Bone marrow smear
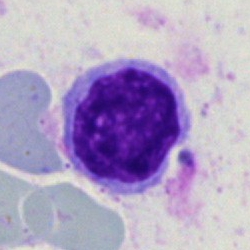

Morphology consistent with a lymphocyte.